Bone marrow smear — 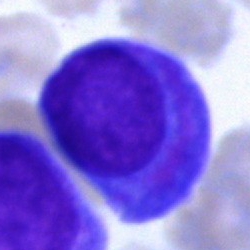Classification = blast.